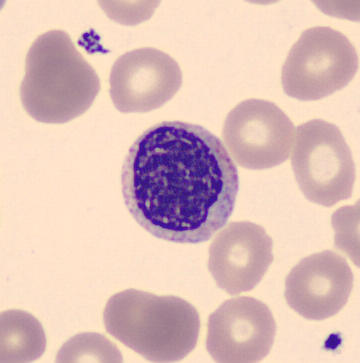 Cell: myelocyte.